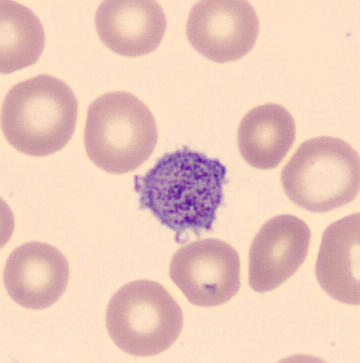The cell type is platelet.
Peripheral blood film.